Bone marrow aspirate smear; 250 by 250 pixels; single-cell crop — 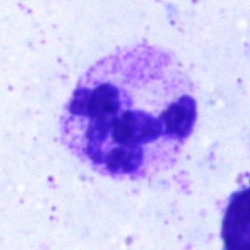

Impression → polymorphonuclear neutrophil.